Brightfield, 40× oil-immersion objective · bone marrow aspirate smear: 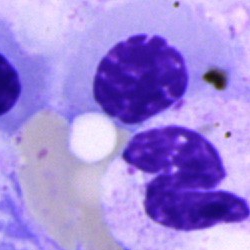 An unidentifiable cell.